Bone marrow smear:
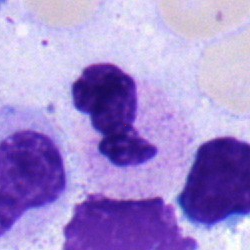 The morphological class is polymorphonuclear neutrophil.